Bone marrow aspirate smear. MGG-stained — 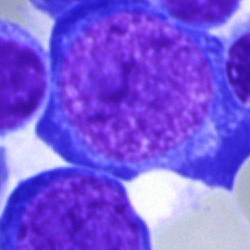

Q: What is the morphological classification of this cell?
A: Normoblast.